Peripheral blood film — 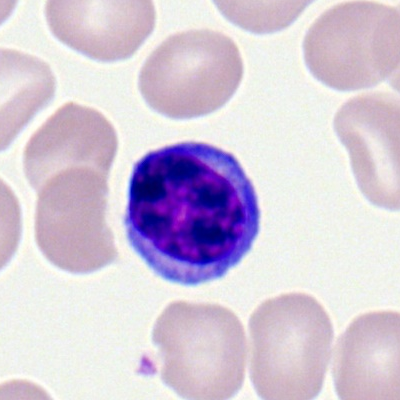 Morphology consistent with a typical lymphocyte.